Bone marrow smear.
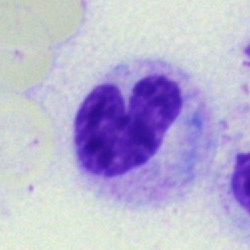The cell type is neutrophil (band).